May-Grünwald-Giemsa stain; bone marrow aspirate smear — 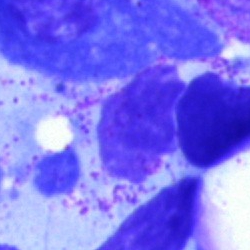

Impression — artifact.